Bone marrow smear
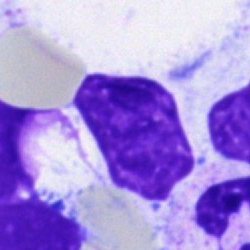

Classification — artifact.